Bone marrow aspirate smear: 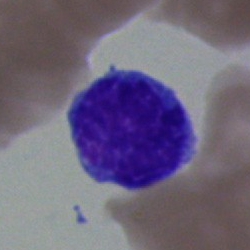Specimen: bone marrow smear.
Cell: blast cell.